Bone marrow smear. Pappenheim-stained:
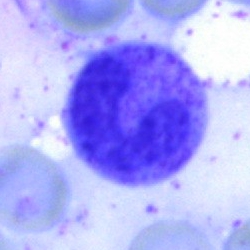

Classification — band neutrophil.